Bone marrow smear.
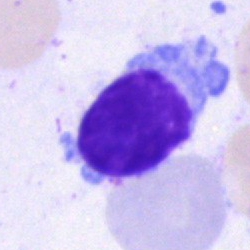

Cell — lymphocyte.